Bone marrow aspirate smear.
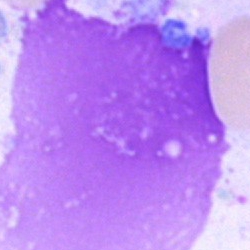Cell at the center identified as an artefact.